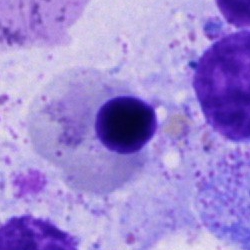

Impression → blast cell.